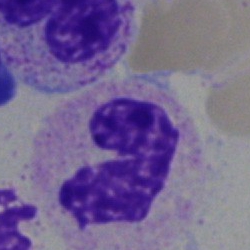 The cell shown is a neutrophil (segmented).